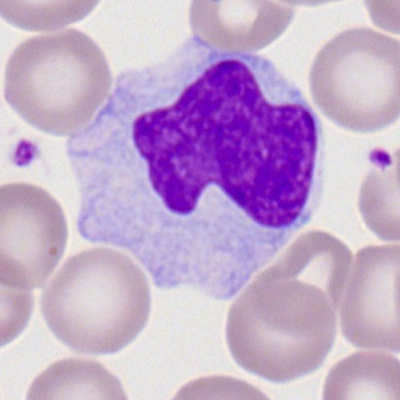
Peripheral blood smear showing a monocyte.